Single-cell crop · 40× objective, oil immersion · bone marrow smear:
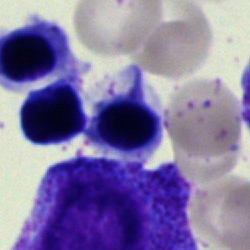Q: Identify the cell.
A: This is a nucleated red cell.